Bone marrow aspirate smear:
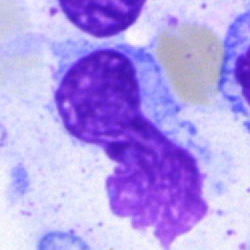

Cell type = artifact.